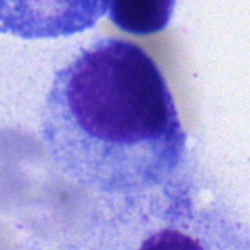
Specimen: bone marrow smear.
Cell type: myelocyte.
Lineage: myeloid.